May-Grünwald-Giemsa/Pappenheim stain · bone marrow aspirate smear: 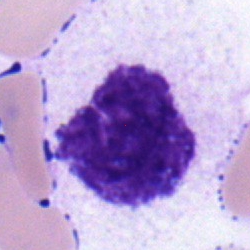

Specimen: bone marrow smear.
Cell: blast.